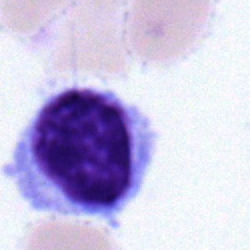 Lymphocyte.